Bone marrow smear — 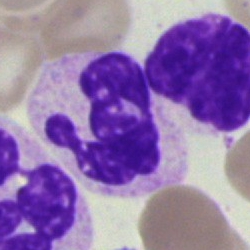
Cell — polymorphonuclear neutrophil.